Bone marrow aspirate smear: 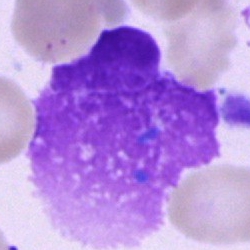

The cell shown is an artefact.